May-Grünwald-Giemsa/Pappenheim stain. Bone marrow smear:
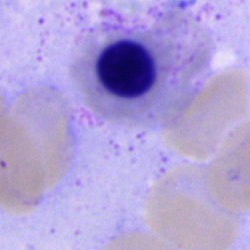 Specimen: bone marrow aspirate smear.
Cell type: nucleated red blood cell.